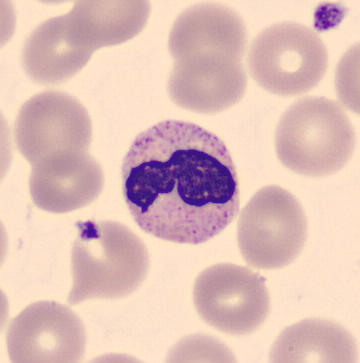

360 by 363 pixels; cropped around one cell; peripheral blood film. Showing a neutrophil (band).